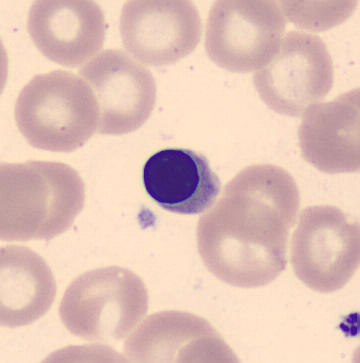Morphology → nucleated red cell.